Pappenheim-stained; field centered on one cell; bone marrow aspirate smear — 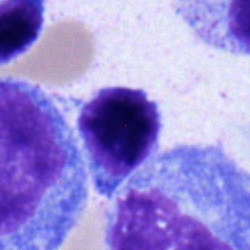Showing a lymphocyte.